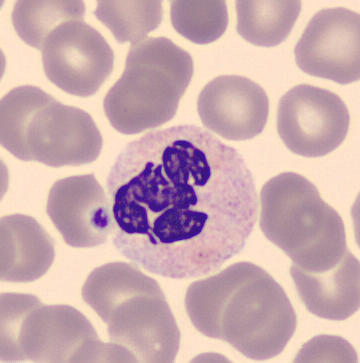 Preparation: Peripheral blood smear.

Q: Which cell type is shown here?
A: A neutrophil (segmented).